Brightfield, 40× oil-immersion objective; bone marrow aspirate smear
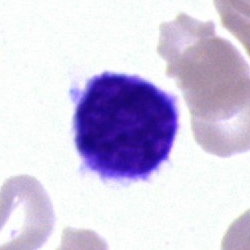The morphological class is lymphocyte.